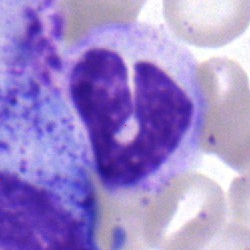 Cell — band neutrophil.